Peripheral blood smear: 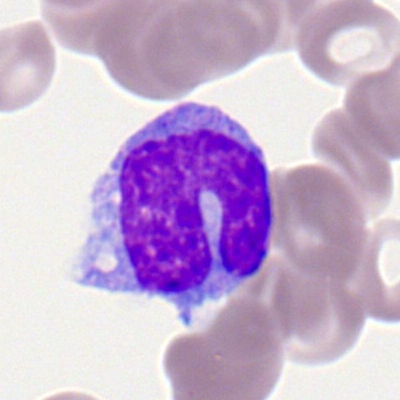 Cell: monocyte.